Peripheral blood film
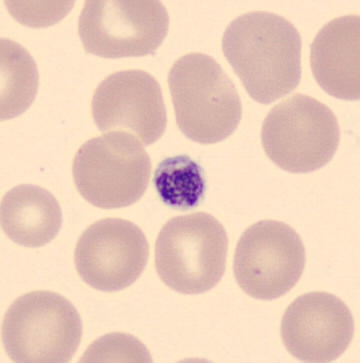 Platelet (thrombocyte).